Bone marrow aspirate smear · May-Grünwald-Giemsa stain — 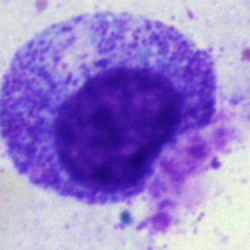
Impression → progranulocyte.